Cell of interest centered in the field. Bone marrow aspirate smear: 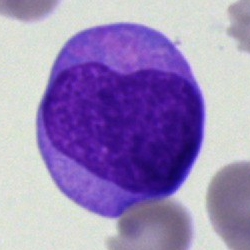 Specimen: bone marrow aspirate smear.
Morphological class: blast.